Bone marrow aspirate smear:
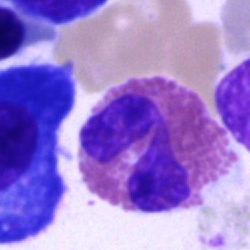

The cell is eosinophilic granulocyte.